Bone marrow smear; 250×250
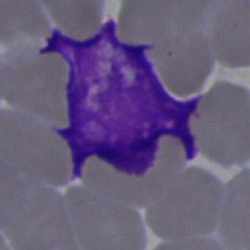{"cell_type": "artefact"}